Bone marrow smear: 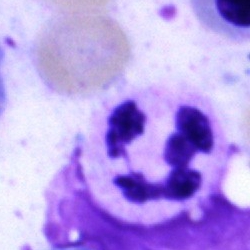Specimen: bone marrow smear.
Cell: segmented neutrophil.
Lineage: myeloid.